Field centered on one cell; peripheral blood smear
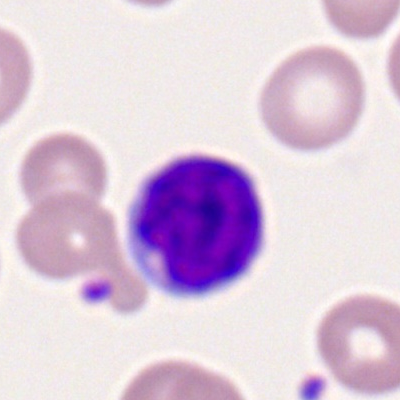 Cell at the center identified as a typical lymphocyte.